May-Grünwald-Giemsa/Pappenheim stain. 250 by 250 pixels. Bone marrow smear: 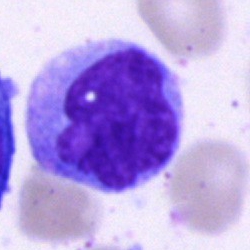
Showing a monocyte.